Bone marrow aspirate smear — 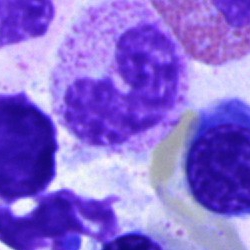
{"cell_type": "band-form neutrophil", "lineage": "myeloid"}